Bone marrow aspirate smear.
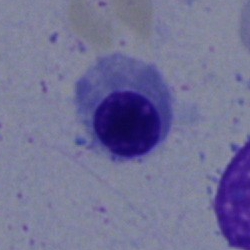
The morphological class is normoblast.